Bone marrow smear.
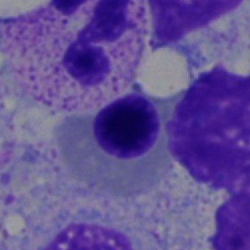Q: Identify the cell.
A: A nucleated red cell.